Bone marrow aspirate smear:
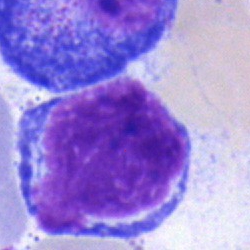

Morphology — pronormoblast.